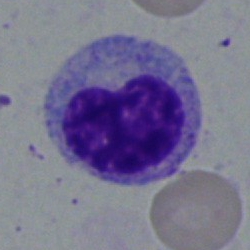

Bone marrow smear showing a metamyelocyte.